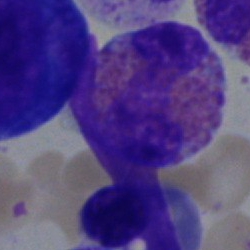Specimen: bone marrow aspirate smear.
Morphological class: eosinophil.
Lineage: myeloid.